Bone marrow smear; field centered on one cell — 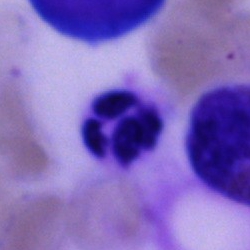

Specimen: bone marrow aspirate smear.
Classification: neutrophil (segmented).